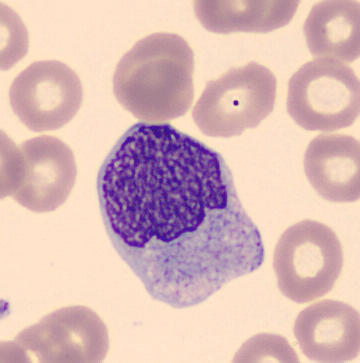

This is a monocyte. Peripheral blood smear.